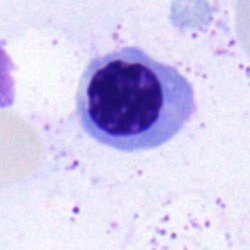 Specimen: bone marrow smear.
Morphological class: nucleated red cell.